Bone marrow aspirate smear: 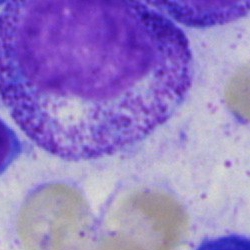 Q: What cell is this?
A: Myelocyte.